100× oil immersion · peripheral blood film — 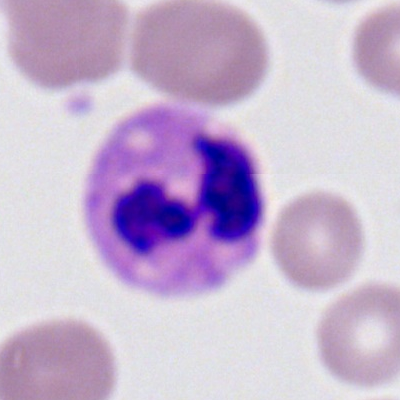

Q: What is the morphological classification of this cell?
A: A neutrophil (segmented).